Peripheral blood smear · Romanowsky-stained · field centered on one cell.
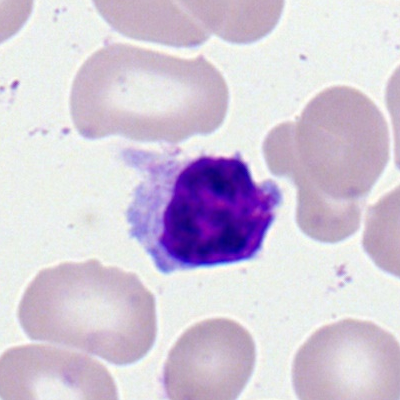 Lymphocyte.